Peripheral blood smear
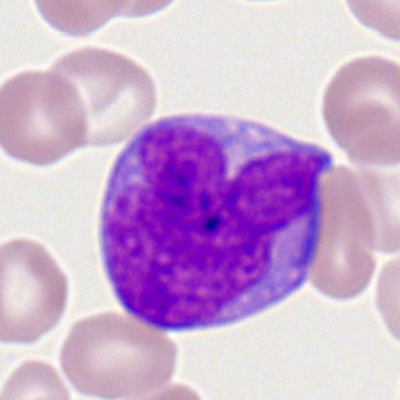 Cell type: myeloblast.